MGG-stained. Automated cell imaging (CellaVision DM96). Peripheral blood smear — 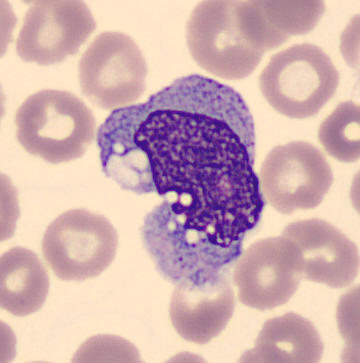 The cell is monocyte.